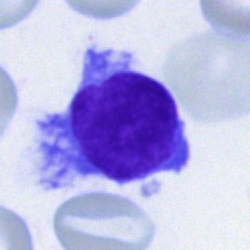
Showing a lymphocyte.